40× objective, oil immersion; Pappenheim-stained; bone marrow aspirate smear
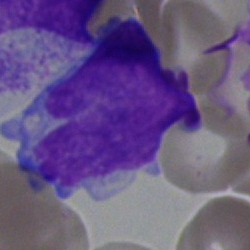Blast.